Bone marrow smear.
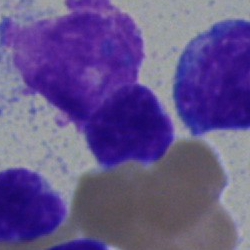
Q: What is the morphological classification of this cell?
A: Lymphocyte.